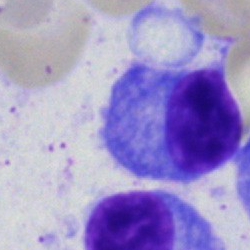 Morphology — plasma cell.